40× oil immersion. Bone marrow aspirate smear — 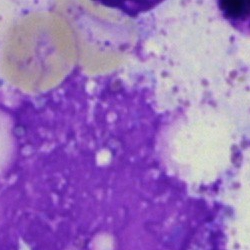

Morphological class: artifact.